Bone marrow aspirate smear
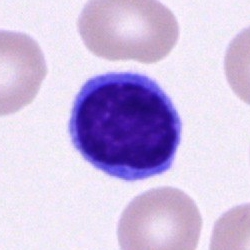

Showing a lymphocyte.